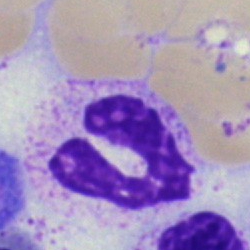Q: What type of cell is this?
A: This is a neutrophil (segmented).